Bone marrow smear — 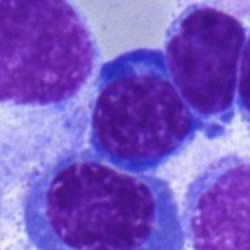

Classification: normoblast.